Bone marrow smear · 250 by 250 pixels
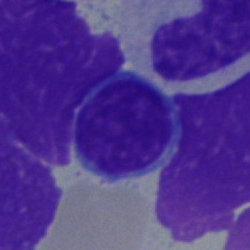 Cell = lymphocyte.